Bone marrow aspirate smear.
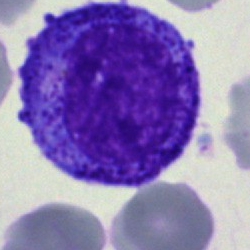
Morphological class = promyelocyte.